Peripheral blood film: 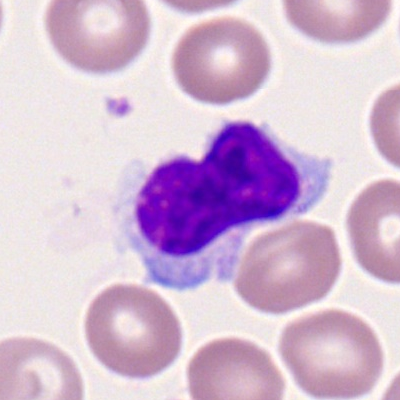 Q: What type of cell is this?
A: This is a typical lymphocyte.